Bone marrow smear · cell of interest centered in the field — 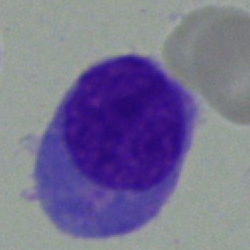
Classification — stab cell.